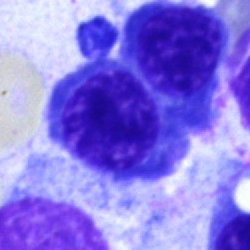The cell shown is an erythroblast.